250×250 px. Bone marrow smear — 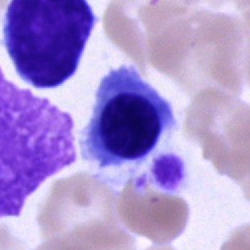

Q: What type of cell is this?
A: A nucleated red blood cell.